May-Grünwald-Giemsa stain; bone marrow aspirate smear
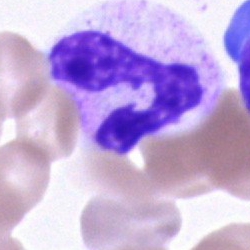

The cell shown is a segmented neutrophil.